Peripheral blood smear:
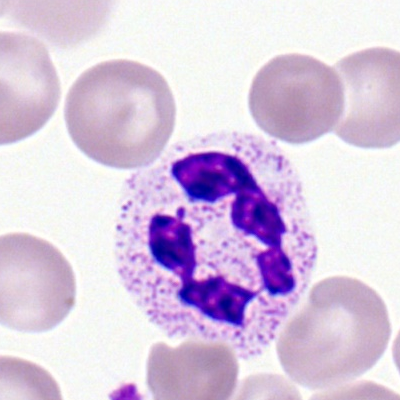 Morphological class: segmented neutrophil.